Bone marrow aspirate smear.
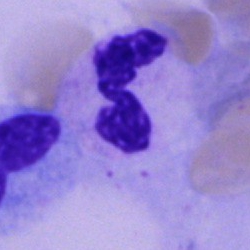 Cell type = polymorphonuclear neutrophil.